Bone marrow smear:
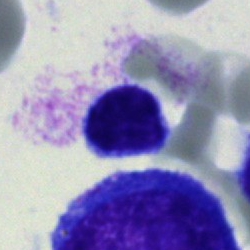 Morphology — lymphocyte.